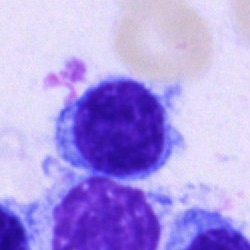
Morphology → lymphocyte.